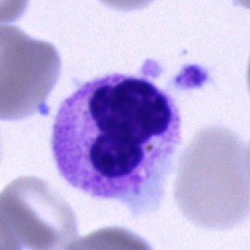 Q: Which cell type is shown here?
A: It is a neutrophil (segmented).